Bone marrow smear — 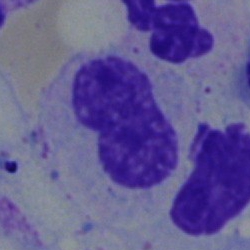Morphology — metamyelocyte.